Bone marrow aspirate smear
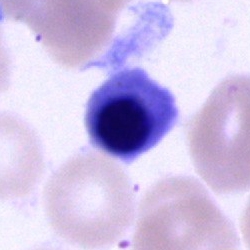

Specimen: bone marrow smear.
Cell: erythroblast.